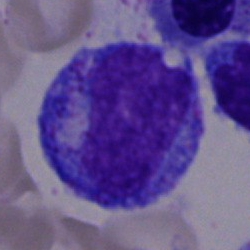 Cell type — progranulocyte.